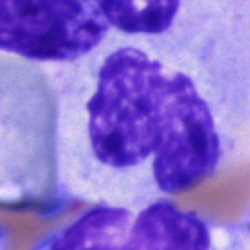

Q: What cell is this?
A: This is an unidentifiable cell.